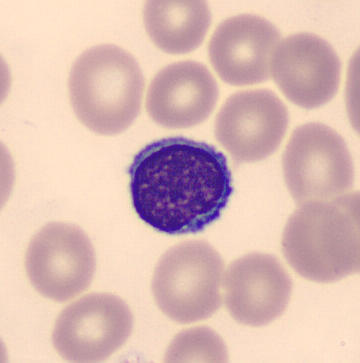Cell type: lymphocyte.
Peripheral blood film.